Bone marrow aspirate smear: 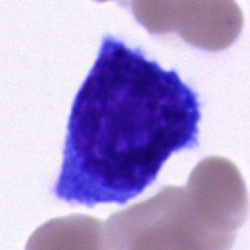 The cell shown is a blast.